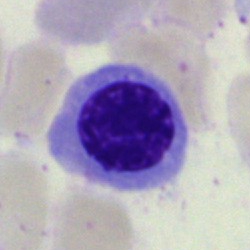

Impression → normoblast.